Bone marrow aspirate smear: 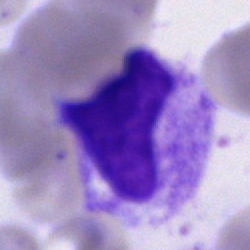Cell — artifact.